Pappenheim-stained; bone marrow aspirate smear — 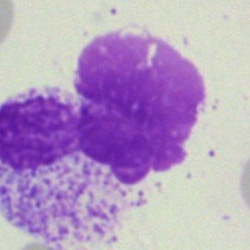
Morphology → artifact.